May-Grünwald-Giemsa stain · brightfield microscopy, 40× oil immersion · bone marrow aspirate smear — 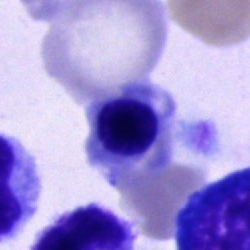
Q: Identify the cell.
A: This is a nucleated red blood cell.